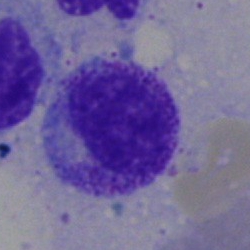The cell is metamyelocyte.